Bone marrow smear.
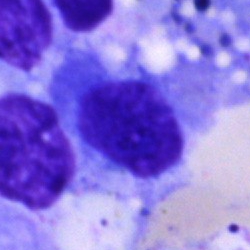 Impression → artifact.